Bone marrow smear.
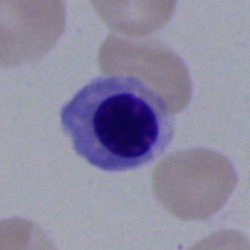The cell is normoblast.